40× objective, oil immersion · bone marrow smear.
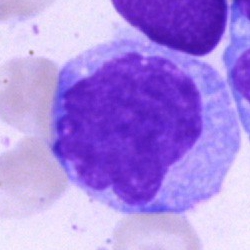 Q: What is the morphological classification of this cell?
A: A monocyte.